Bone marrow aspirate smear · single-cell crop — 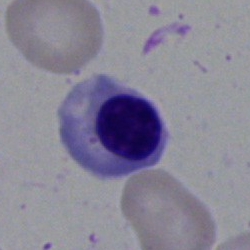

Cell type = normoblast.